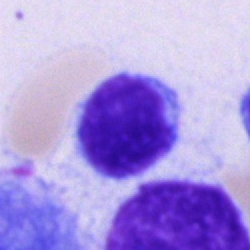A lymphocyte on a bone marrow smear.